Bone marrow aspirate smear.
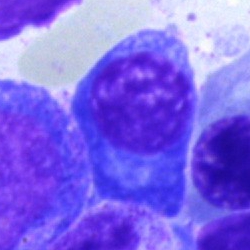
Morphology consistent with a normoblast.